Cell of interest centered in the field; bone marrow aspirate smear.
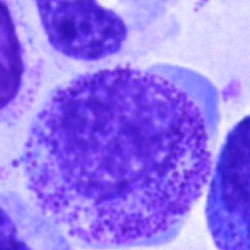 The cell is promyelocyte.